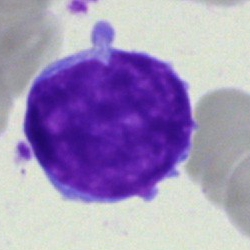This is an other cell.